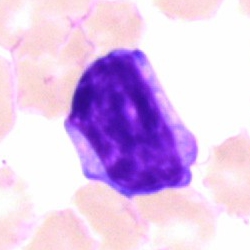

This is a lymphocyte.